Bone marrow aspirate smear; image size 250×250:
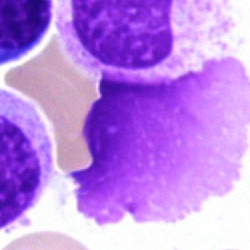Q: What is shown here?
A: An artifact.